Bone marrow aspirate smear; cropped around one cell.
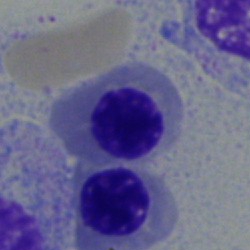 Q: Which cell type is shown here?
A: Normoblast.